Field centered on one cell; bone marrow smear:
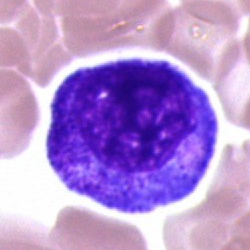
Morphological class — unidentifiable cell.